Bone marrow smear. 40× oil immersion — 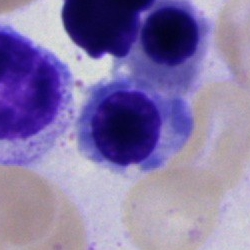
Cell at the center identified as a basophilic granulocyte.